Bone marrow smear — 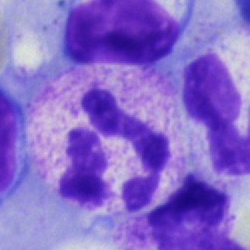
Specimen: bone marrow aspirate smear.
Cell type: neutrophil (segmented).
Lineage: myeloid.